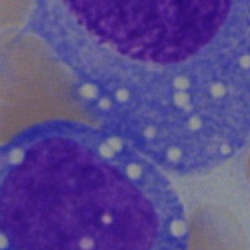
Showing a blast.